Bone marrow aspirate smear · May-Grünwald-Giemsa stain: 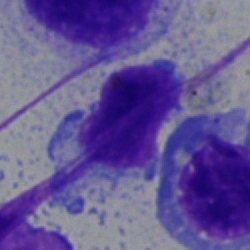

Morphology → lymphocyte.